Bone marrow aspirate smear.
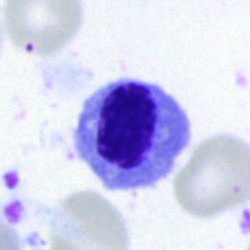

A normoblast.